Bone marrow smear:
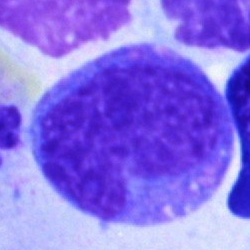
Monocyte.